Cell of interest centered in the field · bone marrow smear:
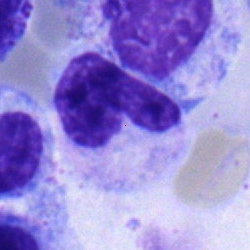 The cell shown is a band neutrophil.